MGG-stained · bone marrow aspirate smear — 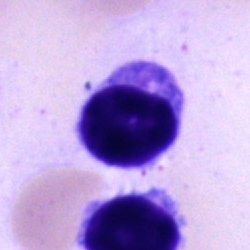
Specimen: bone marrow aspirate smear.
Cell: lymphocyte.
Lineage: lymphoid.